May-Grünwald-Giemsa/Pappenheim stain; brightfield microscopy, 40× oil immersion; bone marrow aspirate smear
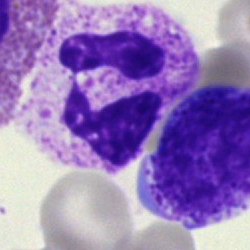Q: What cell is this?
A: This is a polymorphonuclear neutrophil.